May-Grünwald-Giemsa/Pappenheim stain; bone marrow smear: 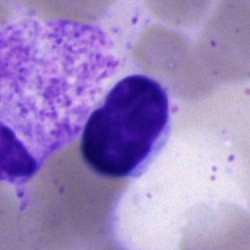 Q: What cell is this?
A: This is a lymphocyte.